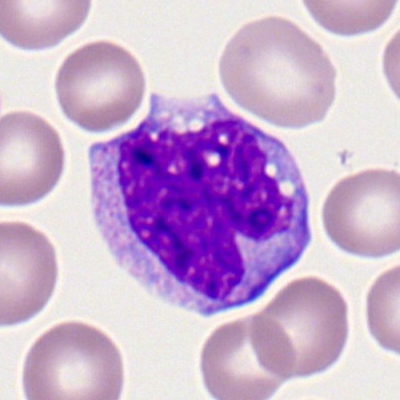Impression → monocyte.